Bone marrow aspirate smear; brightfield microscopy, 40× oil immersion — 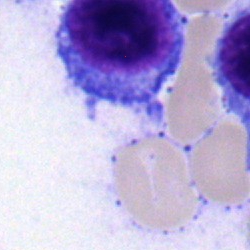
Morphology — lymphocyte.